Bone marrow smear: 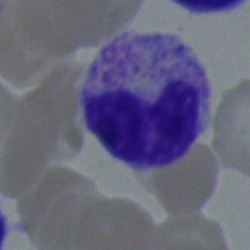

A metamyelocyte.